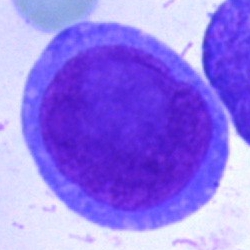
Specimen: bone marrow smear.
Cell type: blast cell.